Bone marrow aspirate smear — 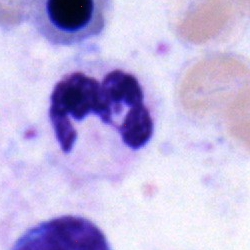

Morphology → neutrophil (segmented).